Bone marrow smear: 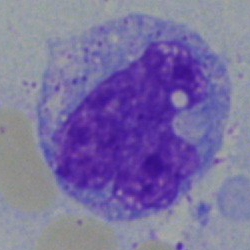

Cell — monocyte.